Bone marrow aspirate smear
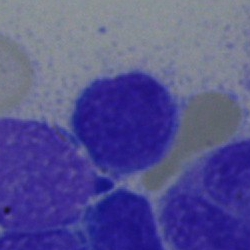

This is a lymphocyte.